Single-cell crop · peripheral blood film
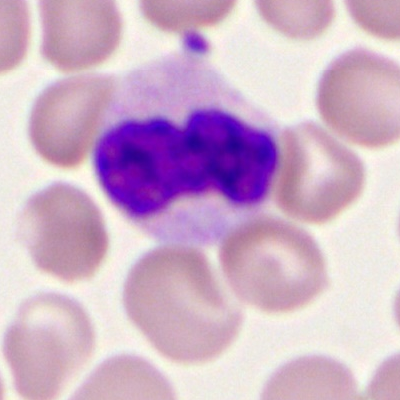

Morphological class: neutrophil (segmented).